Bone marrow aspirate smear. Cell of interest centered in the field. MGG-stained: 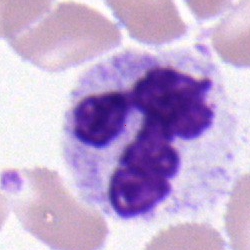

Segmented neutrophil.